Bone marrow smear. MGG-stained. Brightfield microscopy, 40× oil immersion — 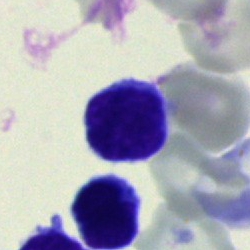 A lymphocyte.